Romanowsky-stained · peripheral blood smear
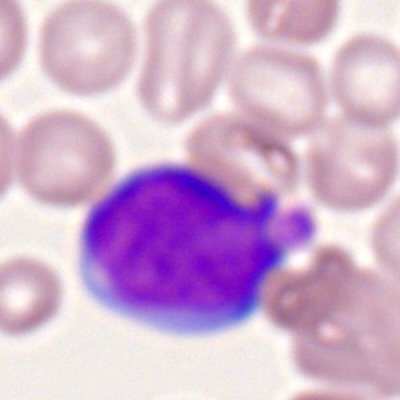A myeloid blast.